Bone marrow smear: 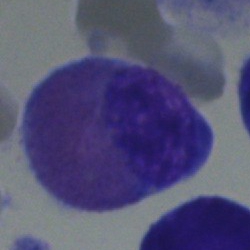Q: What type of cell is this?
A: It is an eosinophilic granulocyte.